Bone marrow smear: 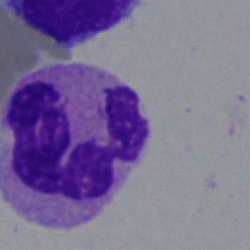

Specimen: bone marrow smear.
Cell type: segmented neutrophil.
Lineage: myeloid.